Bone marrow aspirate smear — 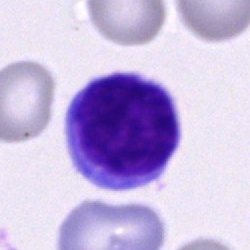Morphology consistent with a lymphocyte.